Bone marrow smear; 250×250 px — 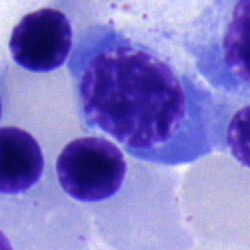
The morphological class is nucleated red blood cell.